Cropped around one cell · bone marrow aspirate smear · brightfield microscopy, 40× oil immersion: 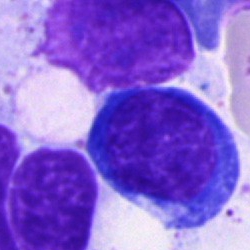

Showing a nucleated red blood cell.